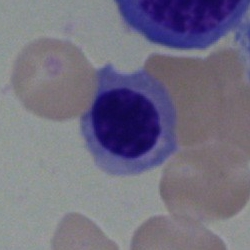
The cell type is normoblast.